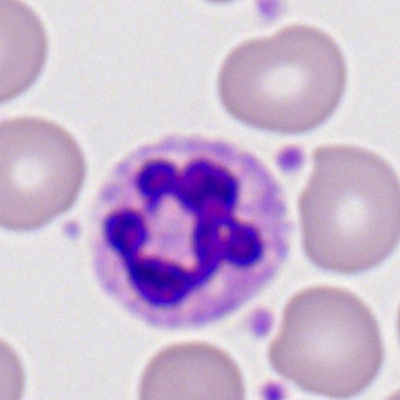

Q: What type of cell is this?
A: A polymorphonuclear neutrophil.